Bone marrow smear:
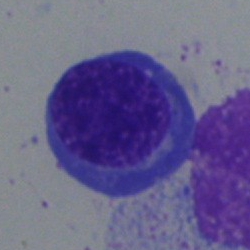
Specimen: bone marrow smear.
Classification: erythroblast.
Lineage: erythroid.